Peripheral blood film; Romanowsky stain: 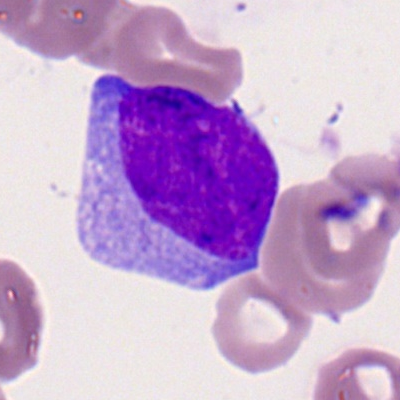
Morphological class: myeloid blast.